Bone marrow aspirate smear.
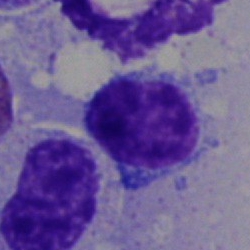 Lymphocyte.